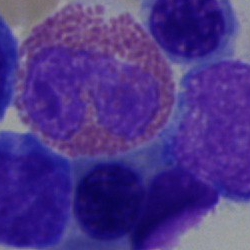 Eosinophilic granulocyte.